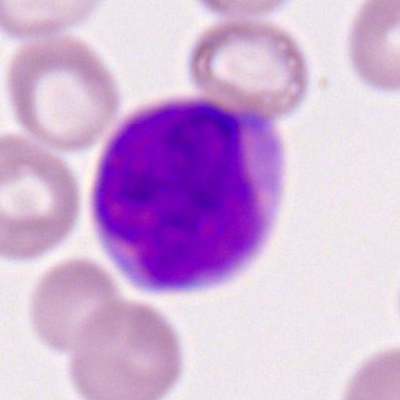 Morphology → myeloblast.